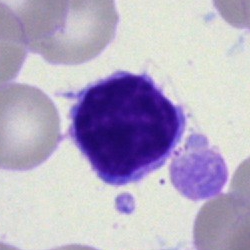

{"cell_type": "lymphocyte", "lineage": "lymphoid"}